Pappenheim-stained · bone marrow smear · 40× oil immersion:
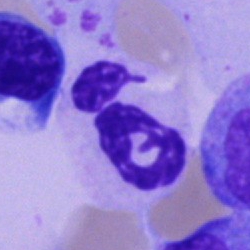

The cell shown is a neutrophil (segmented).